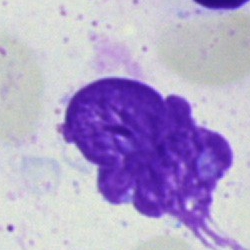

An artefact on a bone marrow smear.